Image size 250×250. Pappenheim-stained. Bone marrow aspirate smear:
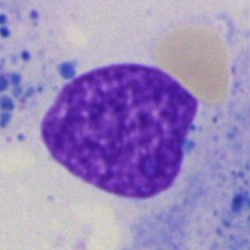
Cell at the center identified as an artifact.